Bone marrow aspirate smear; brightfield, 40× oil-immersion objective
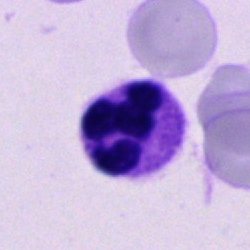

This is a neutrophil (segmented).